Peripheral blood smear — 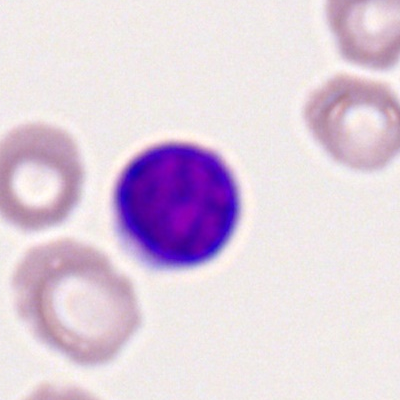 The cell is lymphocyte.